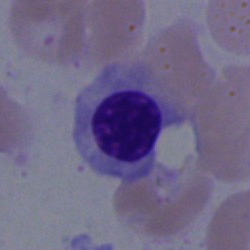Bone marrow smear showing a nucleated red cell.